Bone marrow aspirate smear: 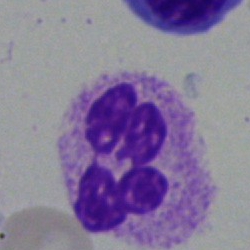

Morphological class — polymorphonuclear neutrophil.